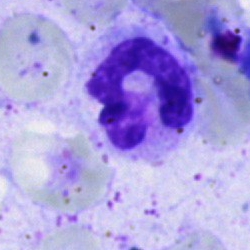 Impression — segmented neutrophil.